Bone marrow aspirate smear · MGG-stained — 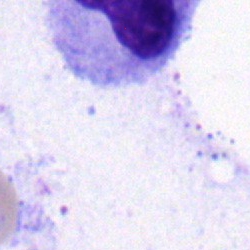Impression → metamyelocyte.